Bone marrow aspirate smear
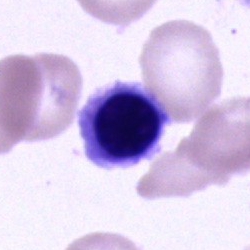
Cell = unidentifiable cell.